Bone marrow smear:
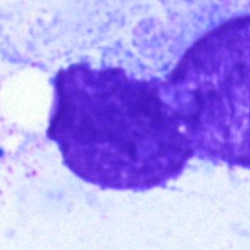

{"cell_type": "artifact"}